Cropped around one cell. Bone marrow aspirate smear.
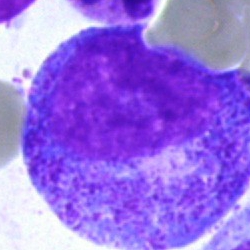
Showing a promyelocyte.